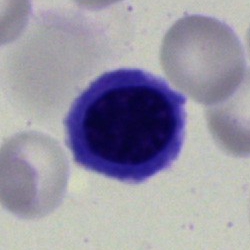Cell: normoblast.